400 by 400 pixels. Romanowsky stain. Peripheral blood smear.
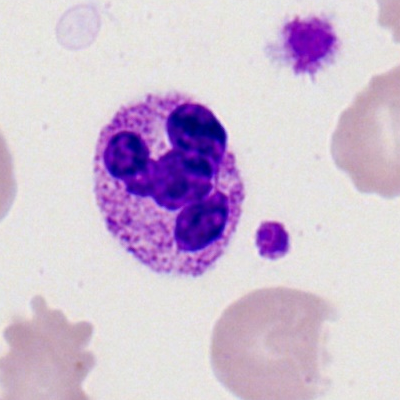

A segmented neutrophil.